Bone marrow smear.
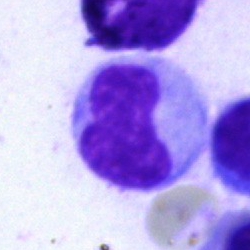A neutrophil (band).